Brightfield microscopy, 40× oil immersion · bone marrow smear
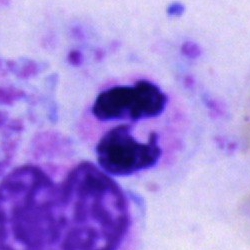Cell type: segmented neutrophil.